Bone marrow aspirate smear — 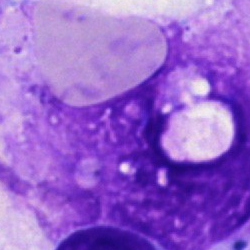

Cell at the center identified as an artefact.